Bone marrow smear
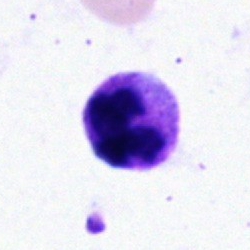A neutrophil (segmented).